Bone marrow aspirate smear: 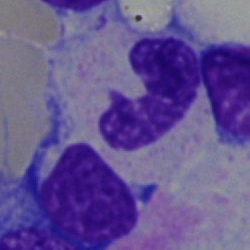 This is a neutrophil (band).